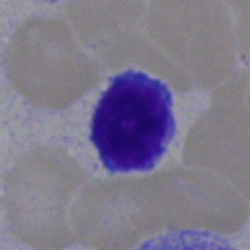
The cell is lymphocyte.